250×250. Bone marrow aspirate smear:
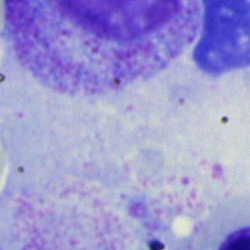
Specimen: bone marrow smear.
Classification: artefact.